Peripheral blood film — 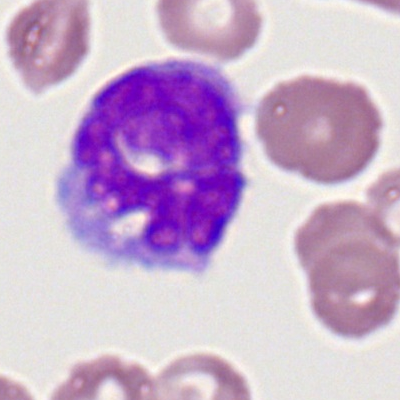
Classification — monocyte.